Bone marrow smear — 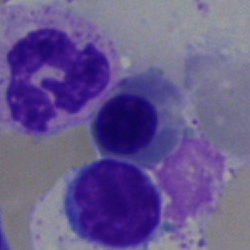 Classification — erythroblast.